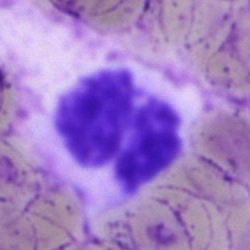Specimen: bone marrow smear.
Morphological class: segmented neutrophil.
Lineage: myeloid.